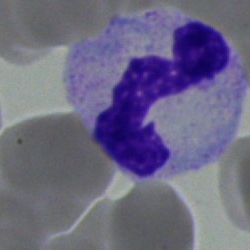

The cell is neutrophil (band).